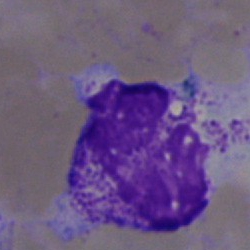 An artefact.